Bone marrow smear — 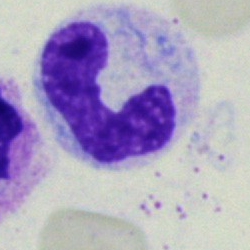
Morphology → band neutrophil.